Bone marrow smear: 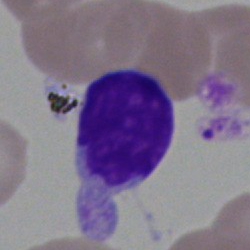
Morphology → lymphocyte.